Bone marrow aspirate smear: 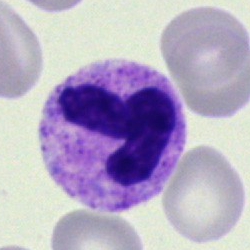This is a segmented neutrophil.